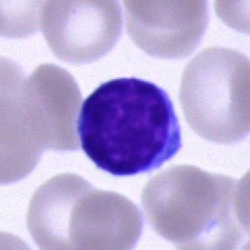The cell shown is a lymphocyte.